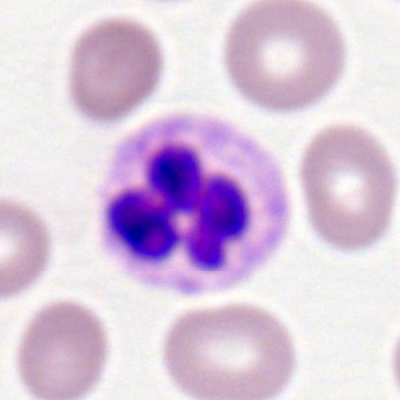 Segmented neutrophil.